Bone marrow aspirate smear: 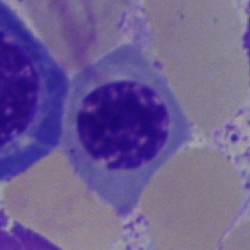

Morphology → normoblast.